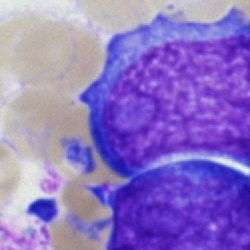

{"cell_type": "blast cell"}